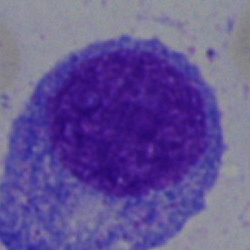 Q: Identify the cell.
A: Progranulocyte.